Bone marrow smear
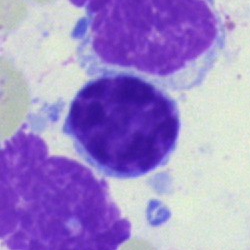Q: Identify the cell.
A: A lymphocyte.